Peripheral blood smear:
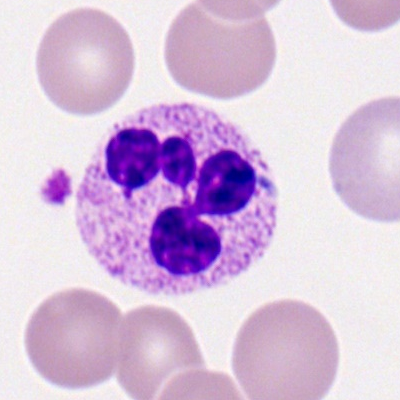
Q: What is shown here?
A: A segmented neutrophil.